Bone marrow smear. Single-cell crop:
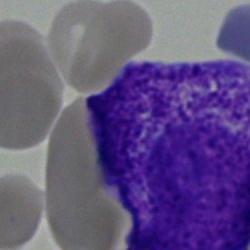 Classification: blast.